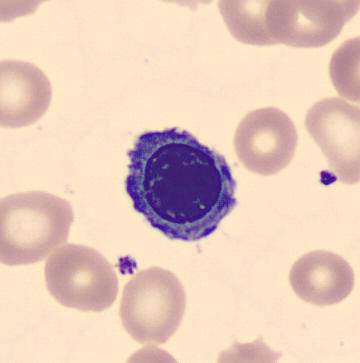

Q: What is this?
A: A nucleated red blood cell.